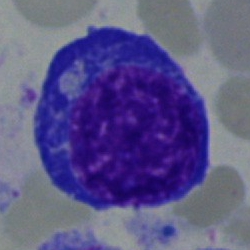

Morphological class — proerythroblast.